Bone marrow smear. Single-cell crop. 250 by 250 pixels:
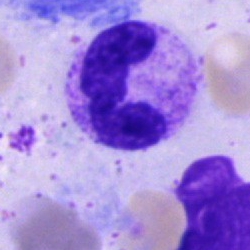
Showing a segmented neutrophil.